Bone marrow aspirate smear:
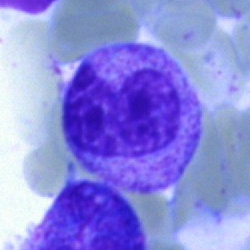 The morphological class is metamyelocyte.